Bone marrow smear:
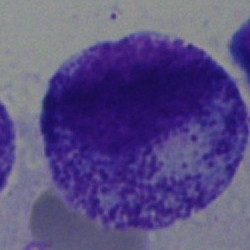
Progranulocyte.